40× objective, oil immersion; bone marrow smear.
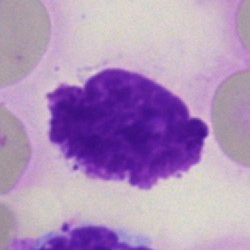

Morphological class = artefact.